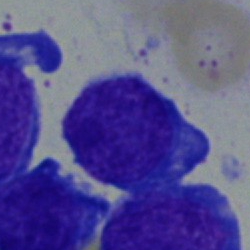Q: Which cell type is shown here?
A: This is a blast cell.